Bone marrow smear:
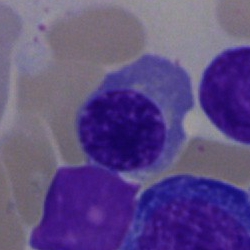 Morphology consistent with a normoblast.